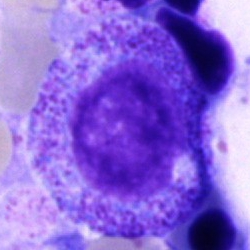
Specimen: bone marrow aspirate smear.
Classification: promyelocyte.